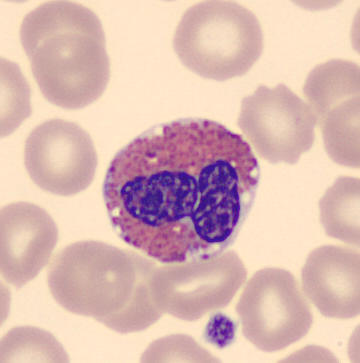 Eosinophilic granulocyte.